Bone marrow smear — 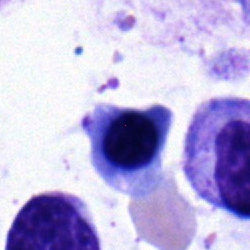

{"cell_type": "erythroblast"}